Bone marrow aspirate smear.
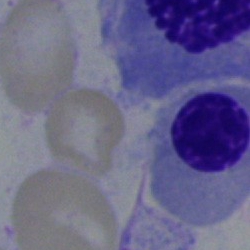

Cell = nucleated red blood cell.